Bone marrow smear — 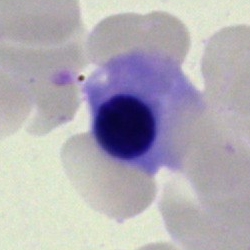 Q: What is shown here?
A: A normoblast.